Bone marrow aspirate smear — 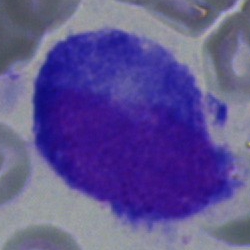 Specimen: bone marrow smear.
Cell type: promyelocyte.
Lineage: myeloid.